Bone marrow aspirate smear — 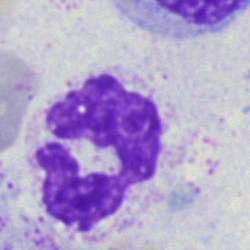

Impression → neutrophil (segmented).